Pappenheim-stained; bone marrow smear — 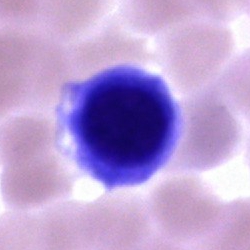 The cell shown is a normoblast.